Brightfield microscopy, 40× oil immersion; bone marrow aspirate smear.
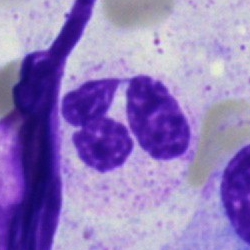

The cell shown is a segmented neutrophil.